Bone marrow aspirate smear:
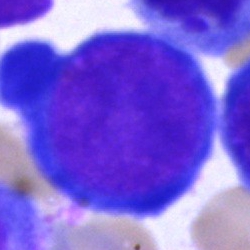

Morphology — pronormoblast.